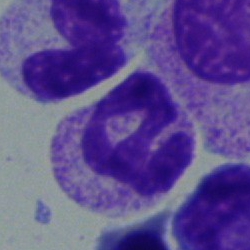Specimen: bone marrow aspirate smear.
Cell: segmented neutrophil.